Bone marrow smear
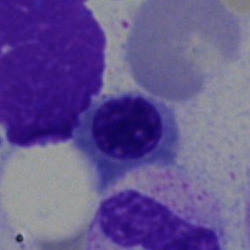
Morphology → nucleated red blood cell.